MGG-stained. Bone marrow aspirate smear.
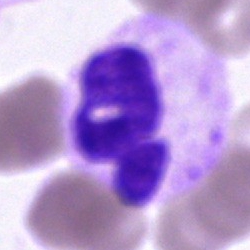The cell shown is a polymorphonuclear neutrophil.